Peripheral blood film · Romanowsky-type stain: 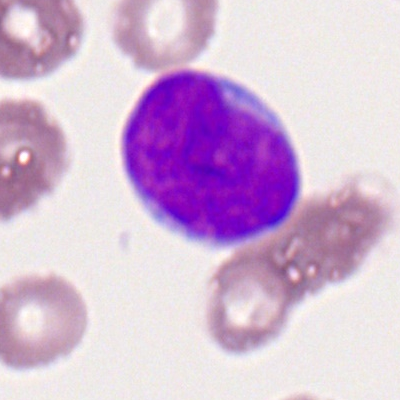

Cell at the center identified as a myeloid blast.